Bone marrow smear:
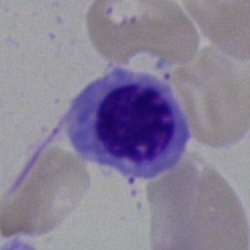

{"cell_type": "nucleated red blood cell", "lineage": "erythroid"}